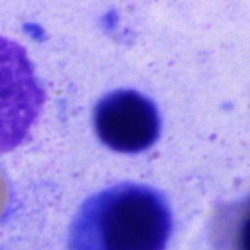 Specimen: bone marrow aspirate smear.
Morphological class: artefact.